Bone marrow aspirate smear:
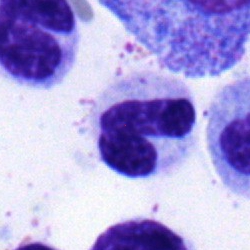Specimen: bone marrow smear.
Cell: stab cell.
Lineage: myeloid.